250×250. Bone marrow smear — 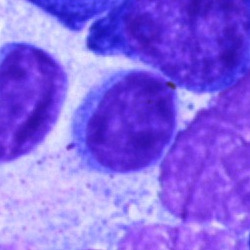 Q: Identify the cell.
A: It is a lymphocyte.